Bone marrow aspirate smear; single-cell crop.
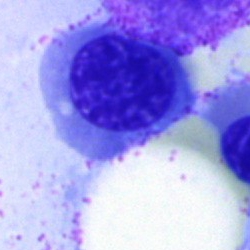
Cell = nucleated red cell.